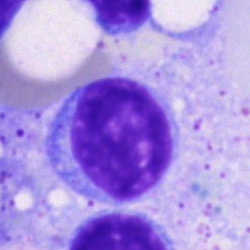

Morphological class = lymphocyte.